Bone marrow aspirate smear. Field centered on one cell — 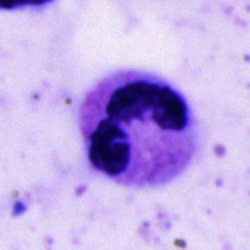
Morphological class — neutrophil (segmented).